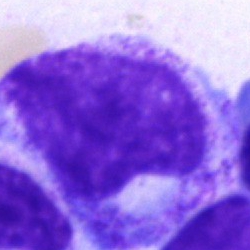Bone marrow smear showing a promyelocyte.